Bone marrow aspirate smear; cell of interest centered in the field; brightfield, 40× oil-immersion objective:
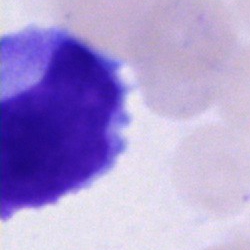 Cell type: unidentifiable cell.